Bone marrow smear.
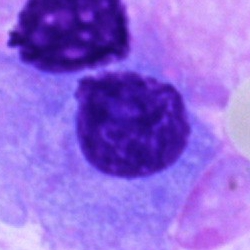

A plasma cell.